Bone marrow smear: 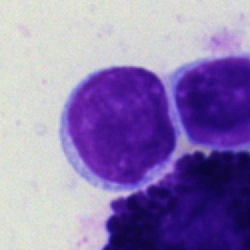Morphological class: lymphocyte.